Bone marrow smear — 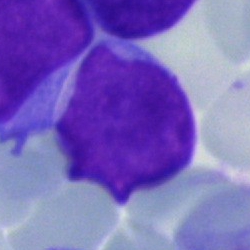 Morphological class: blast.